Bone marrow smear · 250 by 250 pixels
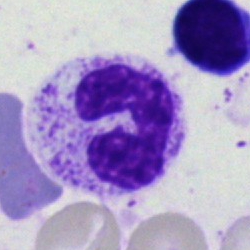
The cell shown is a neutrophil (segmented).